MGG-stained; bone marrow smear — 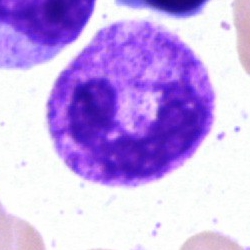
Q: What type of cell is this?
A: Stab cell.